250×250 px; bone marrow aspirate smear
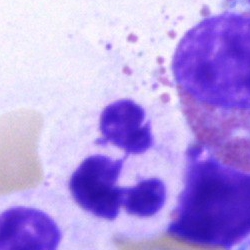
The cell shown is a polymorphonuclear neutrophil.